Bone marrow aspirate smear:
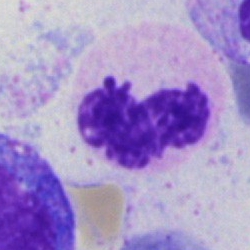Classification: neutrophil (segmented).